Bone marrow aspirate smear.
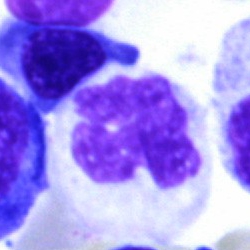
Segmented neutrophil.